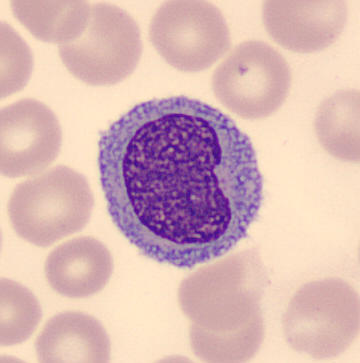Q: What is the morphological classification of this cell?
A: A monocyte. Peripheral blood film; 360×363; CellaVision DM96.